Bone marrow aspirate smear:
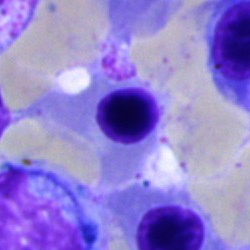 Specimen: bone marrow aspirate smear.
Cell type: erythroblast.